Bone marrow aspirate smear. Single-cell crop. MGG-stained.
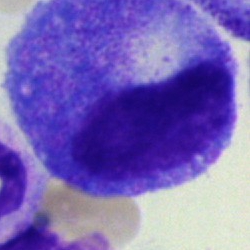

The cell type is progranulocyte.